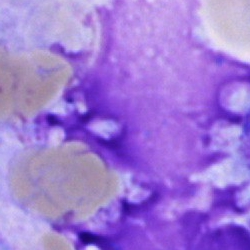
Morphology consistent with an artifact.